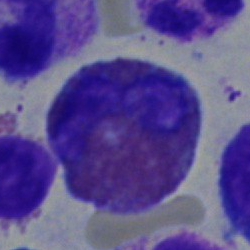 Single-cell crop from a bone marrow smear: eosinophil.